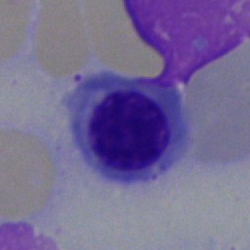
A nucleated red cell on a bone marrow smear.